Bone marrow aspirate smear
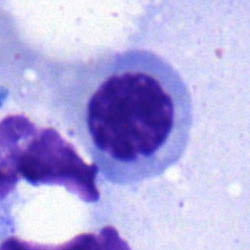

Specimen: bone marrow smear.
Morphological class: nucleated red blood cell.
Lineage: erythroid.